Bone marrow aspirate smear.
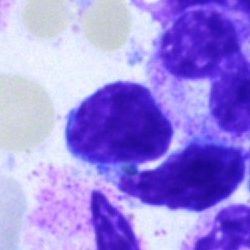

Morphology → lymphocyte.